Bone marrow smear — 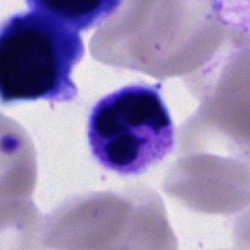 Q: What type of cell is this?
A: It is a polymorphonuclear neutrophil.